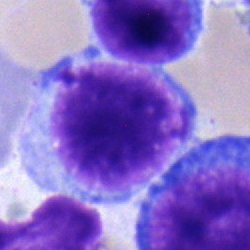 Morphological class — normoblast.